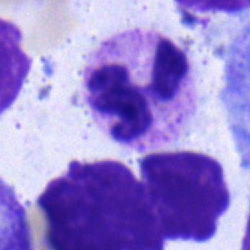

Classification — neutrophil (segmented).